Bone marrow smear; 250×250 px; field centered on one cell: 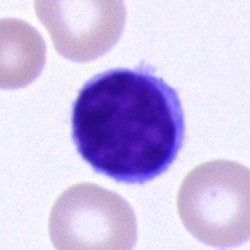Cell at the center identified as a lymphocyte.